Bone marrow aspirate smear. Field centered on one cell — 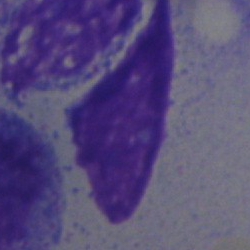
Impression — artifact.